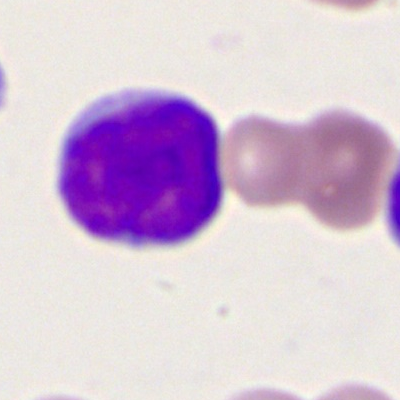 Classification — myeloid blast.